Bone marrow smear:
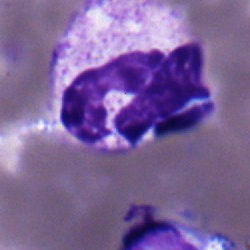 A stab cell.